Bone marrow aspirate smear
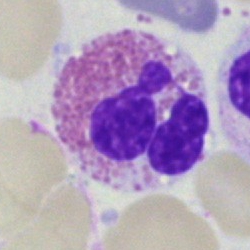

Q: Identify the cell.
A: An eosinophil.